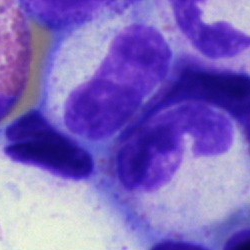 The morphological class is band neutrophil.